Bone marrow aspirate smear; single-cell crop; 40× oil immersion.
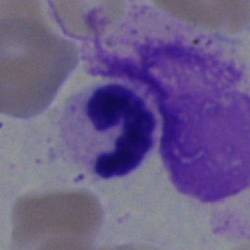 Q: What is the morphological classification of this cell?
A: It is a neutrophil (segmented).